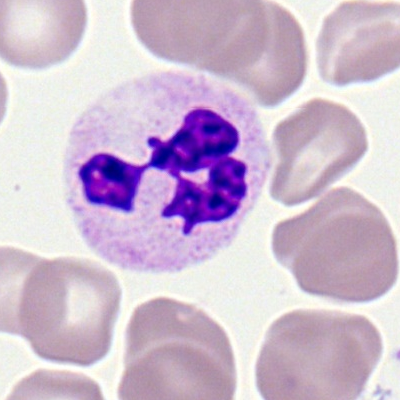 Morphological class — polymorphonuclear neutrophil.